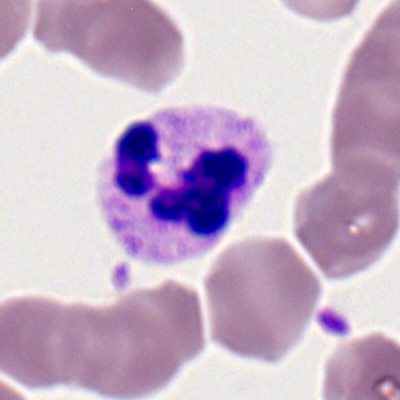 Morphological class: segmented neutrophil.